Bone marrow aspirate smear — 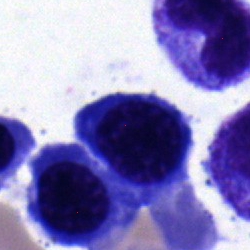 Cell at the center identified as a normoblast.